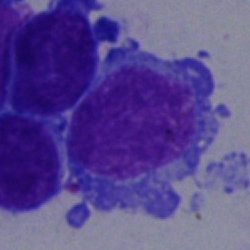Bone marrow smear showing a lymphocyte.